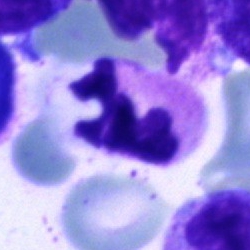

Specimen: bone marrow smear.
Morphological class: polymorphonuclear neutrophil.
Lineage: myeloid.